Bone marrow aspirate smear.
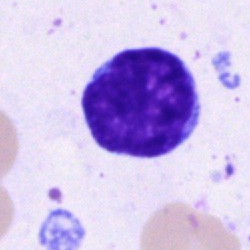

Specimen: bone marrow aspirate smear.
Classification: lymphocyte.
Lineage: lymphoid.